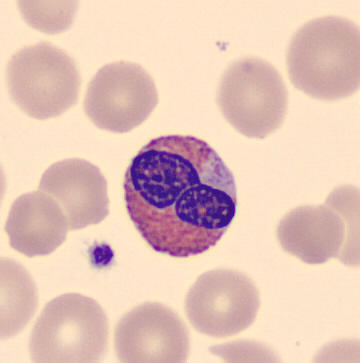

{"cell_type": "eosinophil", "lineage": "myeloid"} Image: MGG-stained; CellaVision DM96 digital cell image; peripheral blood smear.